40× oil immersion · bone marrow aspirate smear:
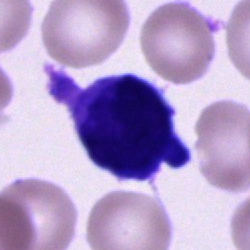 Showing an unidentifiable cell.